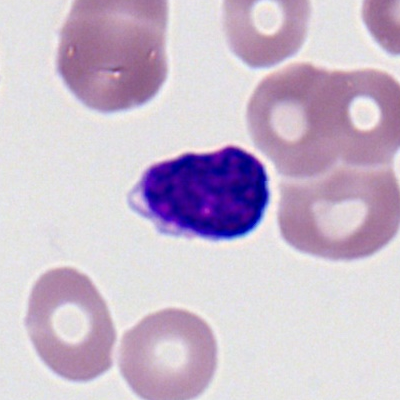 Cell: typical lymphocyte.